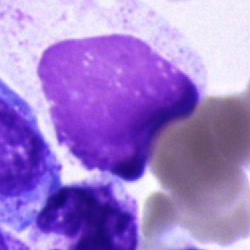 Morphology — artifact.